Bone marrow aspirate smear; 40× oil immersion
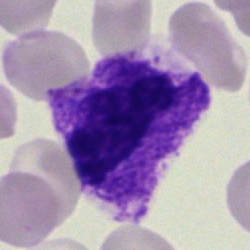
Impression — segmented neutrophil.